Bone marrow smear · brightfield microscopy, 40× oil immersion · 250×250
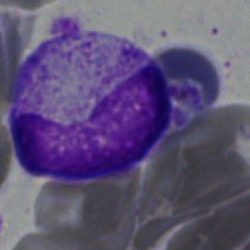 A metamyelocyte.